Bone marrow smear — 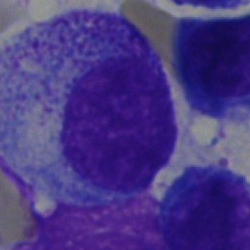
Q: What type of cell is this?
A: Myelocyte.